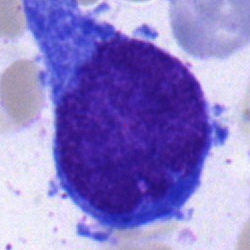Classification — blast.